Bone marrow aspirate smear. 250 by 250 pixels.
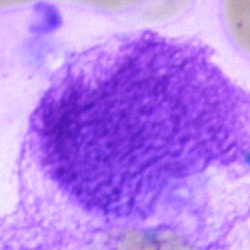Q: What is shown here?
A: An artifact.